Bone marrow smear.
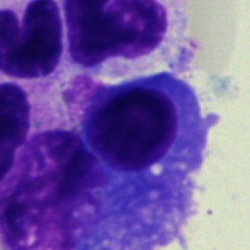Cell type — plasma cell.